Bone marrow smear — 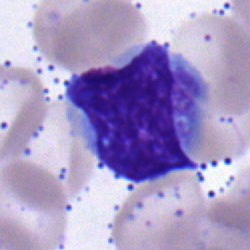 Q: What is the morphological classification of this cell?
A: Lymphocyte.